Bone marrow smear; field centered on one cell — 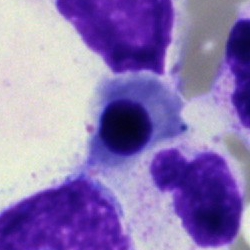Morphology consistent with a nucleated red blood cell.